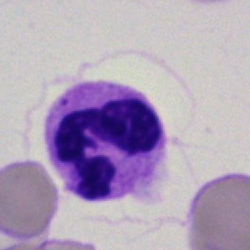

Morphology → segmented neutrophil.